Bone marrow smear — 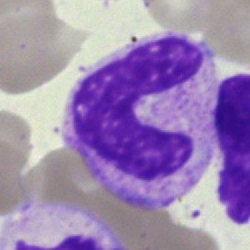

Cell: band neutrophil.